Bone marrow smear — 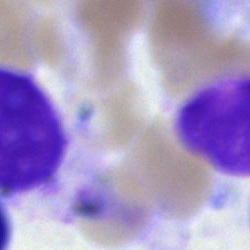
This is an artifact.